Bone marrow smear — 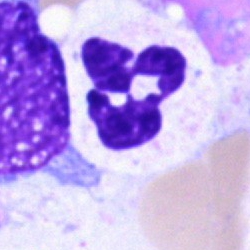 Cell at the center identified as a segmented neutrophil.